250 by 250 pixels. Bone marrow aspirate smear. Brightfield microscopy, 40× oil immersion:
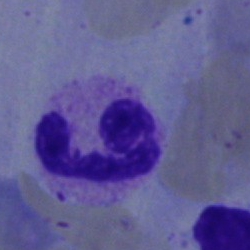
Cell type = neutrophil (segmented).